Bone marrow aspirate smear · Pappenheim-stained · 250×250 — 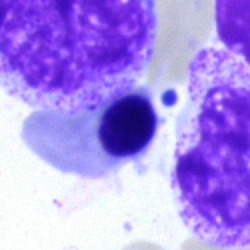

Morphology consistent with an erythroblast.